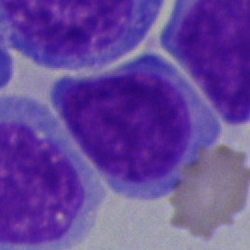A blast cell.